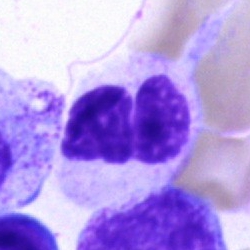
Showing a segmented neutrophil.